Bone marrow smear; brightfield microscopy, 40× oil immersion; field centered on one cell
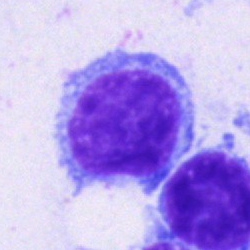 Q: What cell is this?
A: This is a lymphocyte.